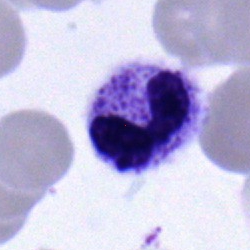 The cell type is neutrophil (band).